Bone marrow smear:
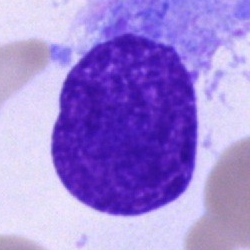

Morphological class: plasmacyte.